Image size 250×250; cropped around one cell; bone marrow aspirate smear.
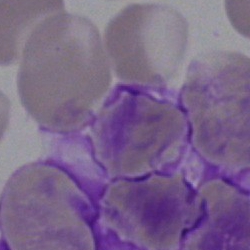Showing an artifact.